Peripheral blood film · field centered on one cell
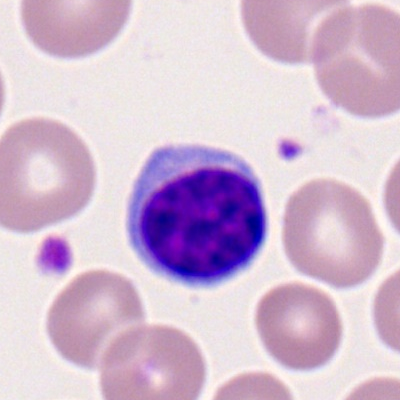Showing a typical lymphocyte.